Bone marrow aspirate smear.
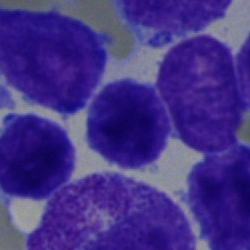Specimen: bone marrow aspirate smear.
Cell: blast.